Cell of interest centered in the field. Bone marrow smear: 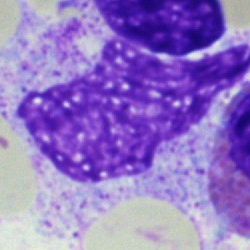

Morphology consistent with an artefact.